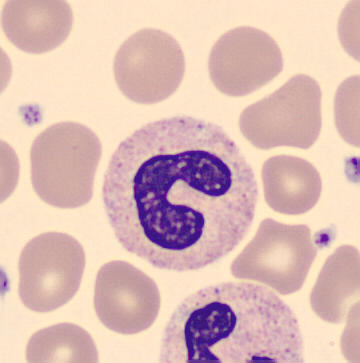Specimen: peripheral blood film.
Cell: band-form neutrophil.